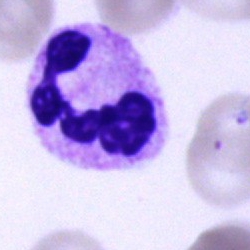
Specimen: bone marrow aspirate smear.
Classification: polymorphonuclear neutrophil.
Lineage: myeloid.